Single-cell crop; peripheral blood film.
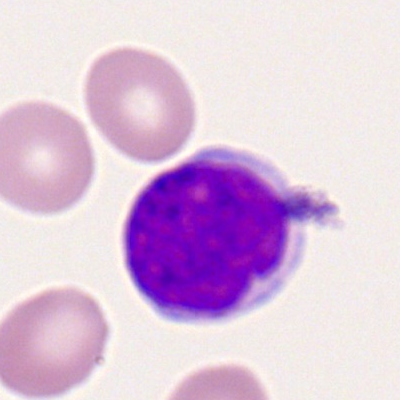
Cell type: lymphocyte.